Bone marrow aspirate smear
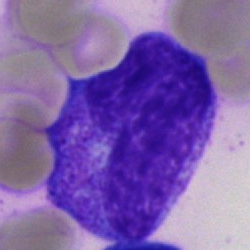 Q: What is the morphological classification of this cell?
A: This is a stab cell.